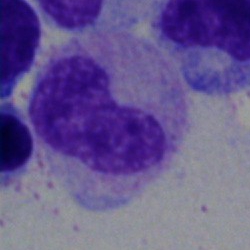

Specimen: bone marrow aspirate smear.
Cell type: band-form neutrophil.
Lineage: myeloid.